Peripheral blood film
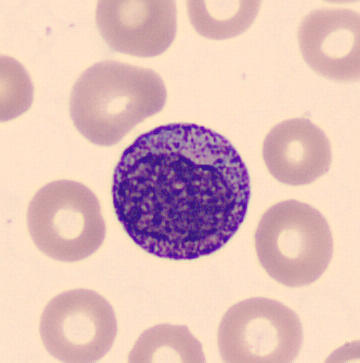

Showing a promyelocyte.